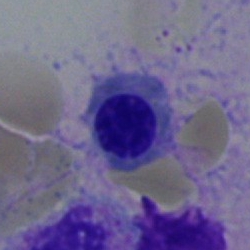

Morphological class — normoblast.